Image size 250×250. Bone marrow aspirate smear — 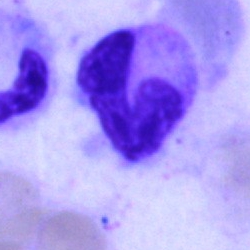Morphology — band-form neutrophil.